Cell of interest centered in the field; May-Grünwald-Giemsa/Pappenheim stain; bone marrow smear.
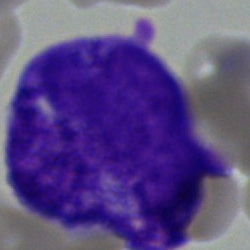 Cell type — blast.